Bone marrow aspirate smear — 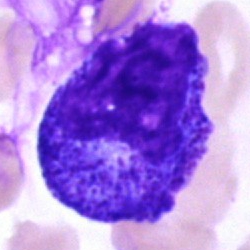Morphology → progranulocyte.